250×250; bone marrow aspirate smear — 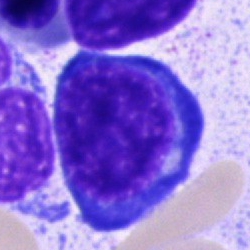Cell type: nucleated red blood cell.